Bone marrow smear — 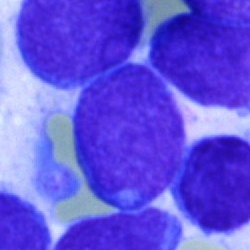This is a blast.